Bone marrow smear — 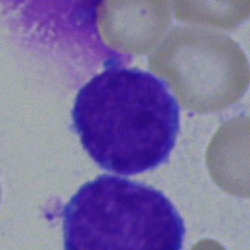 Impression — lymphocyte.